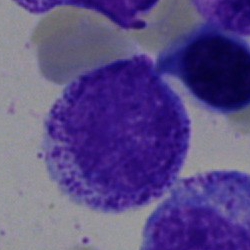This is a myelocyte.